Field centered on one cell · bone marrow aspirate smear — 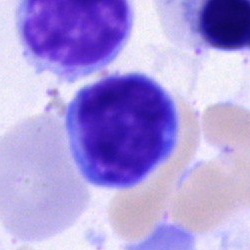Cell at the center identified as a lymphocyte.